Bone marrow aspirate smear.
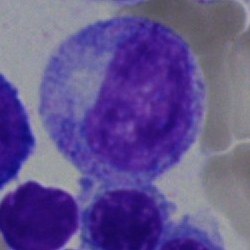A myelocyte.